Bone marrow smear
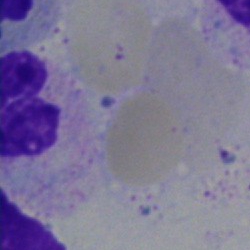
Impression — artifact.